Romanowsky stain. Cropped around one cell. Peripheral blood smear — 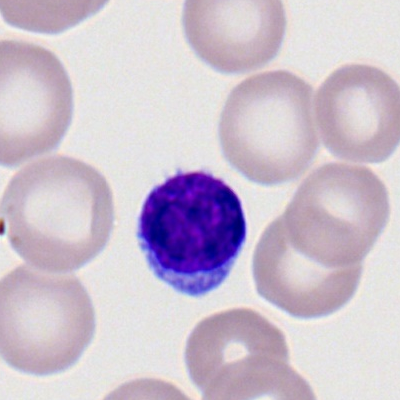

A lymphocyte.